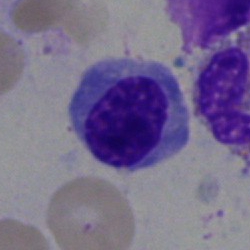The cell type is nucleated red cell.